Bone marrow aspirate smear · cell of interest centered in the field.
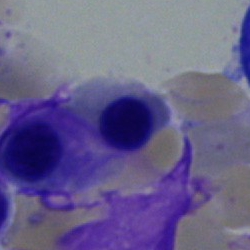
Normoblast.